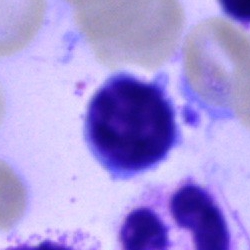
Impression → lymphocyte.